Bone marrow smear:
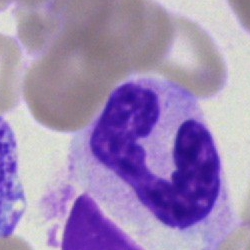Q: What type of cell is this?
A: Neutrophil (segmented).